May-Grünwald-Giemsa stain; bone marrow smear.
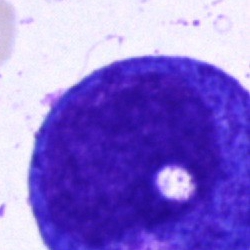

Promyelocyte.